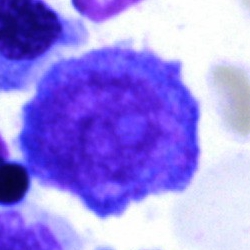Q: What is shown here?
A: This is a promyelocyte.